Pappenheim-stained; bone marrow aspirate smear — 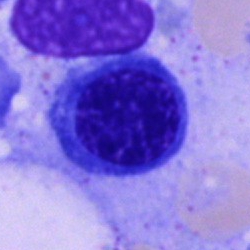
Showing an erythroblast.